Bone marrow aspirate smear; 250×250.
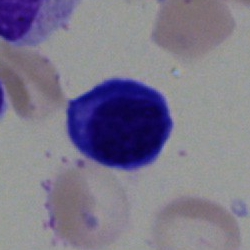 Morphology consistent with a lymphocyte.